250×250 px. Bone marrow smear:
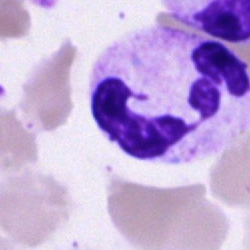
The cell type is neutrophil (segmented).